400×400 px. Peripheral blood smear. Single-cell crop
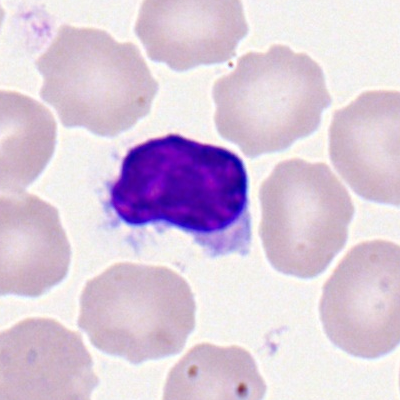

The cell type is typical lymphocyte.